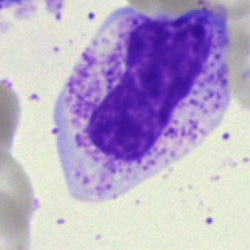

Morphological class — metamyelocyte.